Brightfield, 40× oil-immersion objective · bone marrow aspirate smear.
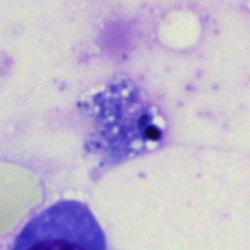 Impression → artifact.